Peripheral blood smear
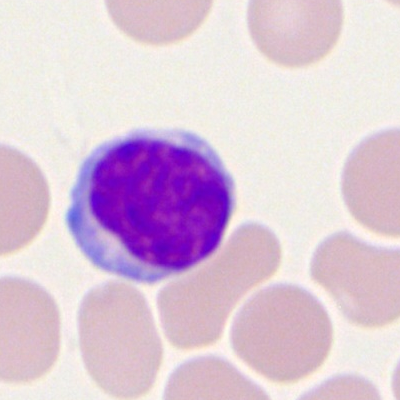 Showing a lymphocyte.